Peripheral blood film · M8 digital microscope (Precipoint), 100× oil immersion
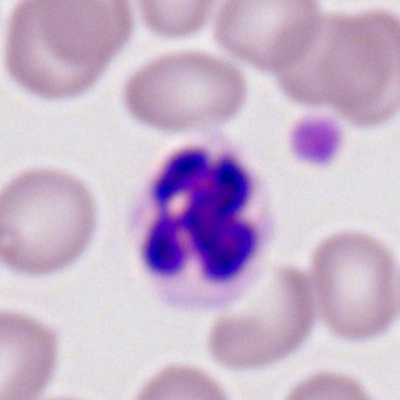
A polymorphonuclear neutrophil.